Bone marrow aspirate smear — 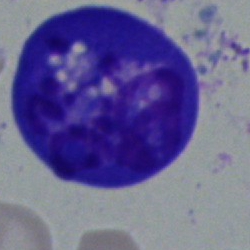
{"cell_type": "blast"}